Cell of interest centered in the field · bone marrow aspirate smear
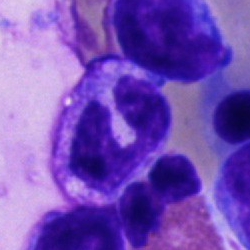
Cell type: polymorphonuclear neutrophil.